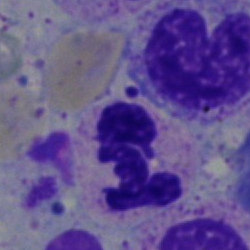 Showing a segmented neutrophil.